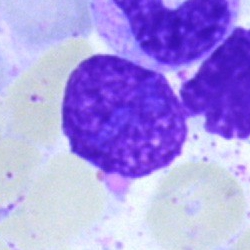
The cell is artefact.